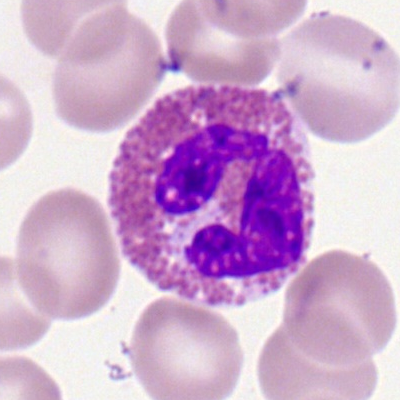
Impression — eosinophilic granulocyte.